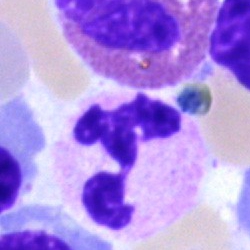 Q: What cell is this?
A: This is a neutrophil (segmented).